Bone marrow smear: 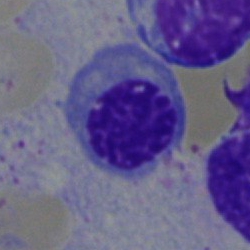

Q: What is the morphological classification of this cell?
A: This is an erythroblast.